Bone marrow smear · single-cell crop: 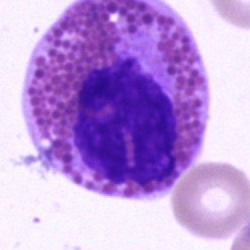 Cell = eosinophilic granulocyte.